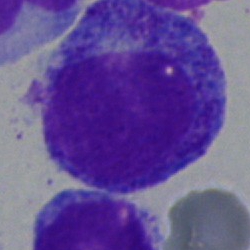 Morphological class: promyelocyte.